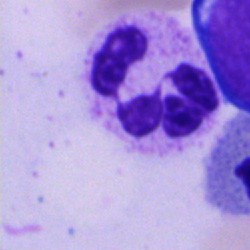 Cell at the center identified as a neutrophil (segmented).